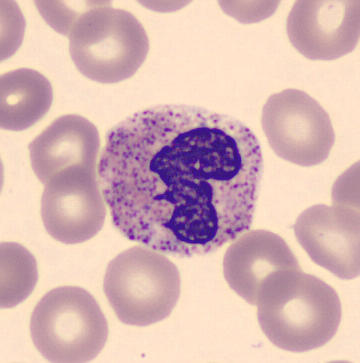

Q: Identify the cell.
A: Neutrophil (band).

Peripheral blood film. Imaged on a CellaVision DM96 analyser.